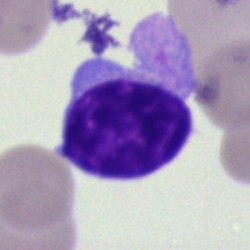 Bone marrow smear showing a lymphocyte.